Bone marrow aspirate smear: 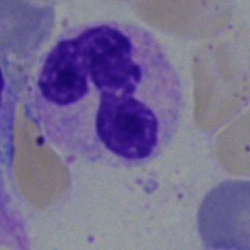

Impression → segmented neutrophil.